Bone marrow aspirate smear:
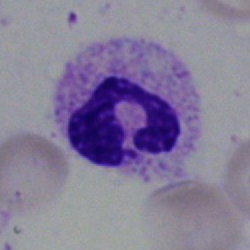Impression — polymorphonuclear neutrophil.